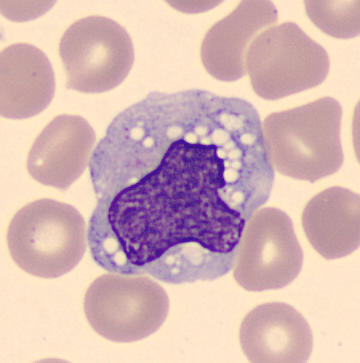

The cell shown is a monocyte.

Peripheral blood smear. Field centered on one cell. May Grünwald-Giemsa stain.